Bone marrow aspirate smear: 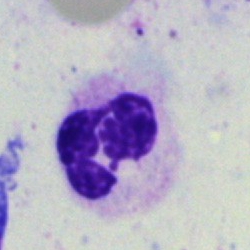
{"cell_type": "polymorphonuclear neutrophil", "lineage": "myeloid"}